Bone marrow aspirate smear.
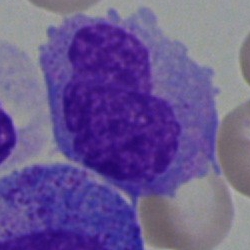 Q: Identify the cell.
A: It is a monocyte.